Bone marrow aspirate smear.
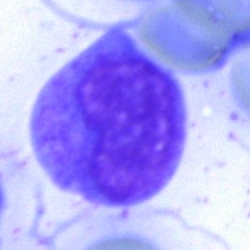 Morphology consistent with an unidentifiable cell.